Field centered on one cell; peripheral blood film; CellaVision DM96 digital cell image
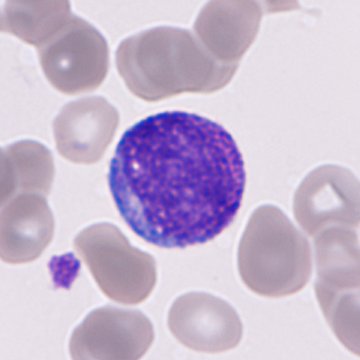Morphology → immature granulocyte (promyelocyte, myelocyte or metamyelocyte).